Bone marrow aspirate smear:
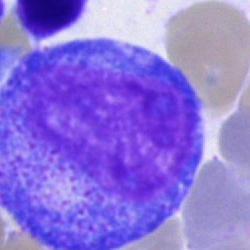

Classification — progranulocyte.